Bone marrow smear; MGG-stained
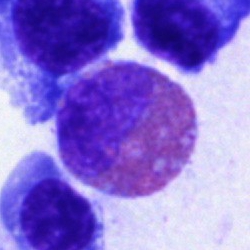 Morphology consistent with an eosinophil.